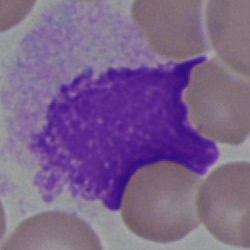

Cell: artefact.